Bone marrow smear:
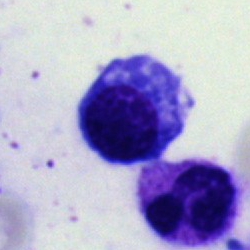 Morphological class — nucleated red cell.